Bone marrow aspirate smear:
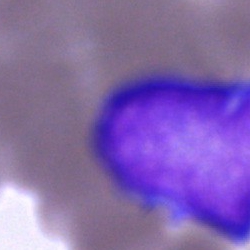 Morphology → blast cell.